Bone marrow smear — 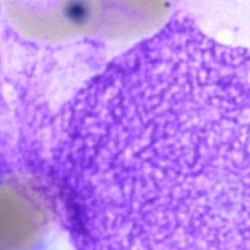

Cell type = artifact.